Bone marrow aspirate smear · May-Grünwald-Giemsa/Pappenheim stain
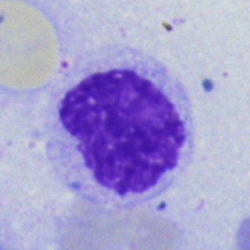

Morphology → artefact.